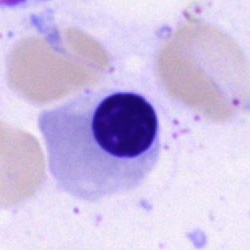 Impression → nucleated red cell.